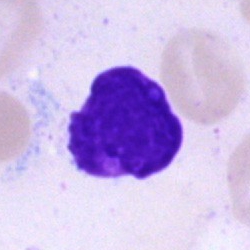

Cell type = artifact.